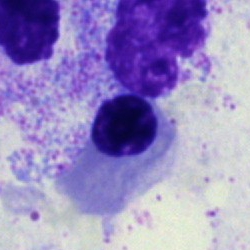

Morphology consistent with a normoblast.